Bone marrow smear.
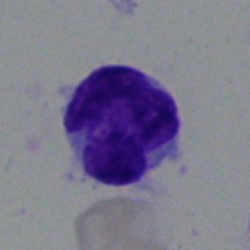 Morphological class — lymphocyte.